Bone marrow smear. 250×250: 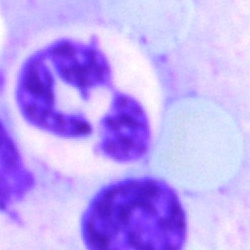 Q: What cell is this?
A: Polymorphonuclear neutrophil.